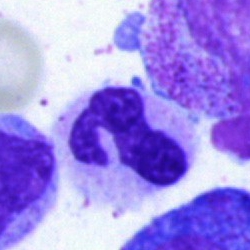
Classification: polymorphonuclear neutrophil.